Bone marrow smear. MGG-stained: 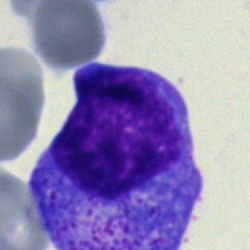
Morphology consistent with a progranulocyte.